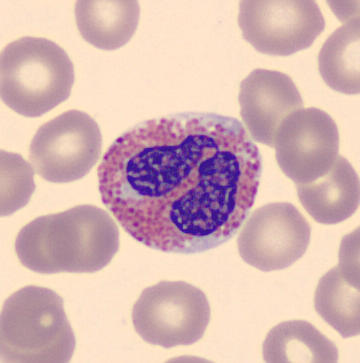 Preparation: Peripheral blood smear; MGG stain. Morphological class: eosinophil.